Bone marrow aspirate smear. Single-cell crop — 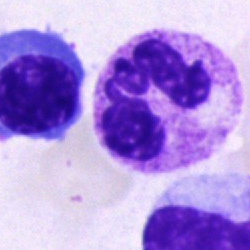 Q: What is the morphological classification of this cell?
A: It is a neutrophil (segmented).